250 by 250 pixels · brightfield microscopy, 40× oil immersion · bone marrow smear.
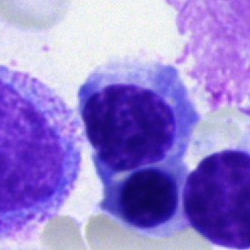
This is a nucleated red cell.